Peripheral blood smear
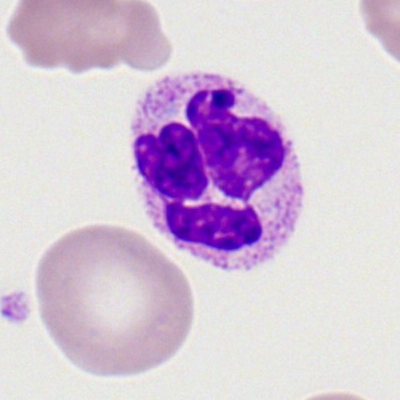

Q: Identify the cell.
A: It is a polymorphonuclear neutrophil.